Bone marrow aspirate smear. 250×250:
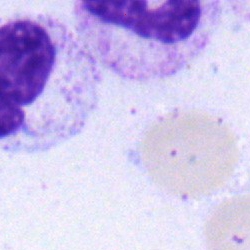The cell is polymorphonuclear neutrophil.